Bone marrow smear · 40× objective, oil immersion:
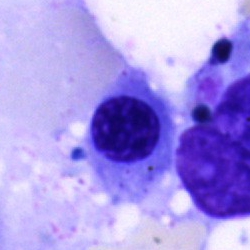

Cell at the center identified as an erythroblast.